Bone marrow smear:
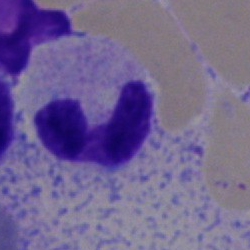

Cell at the center identified as a band neutrophil.